Bone marrow aspirate smear · Pappenheim-stained:
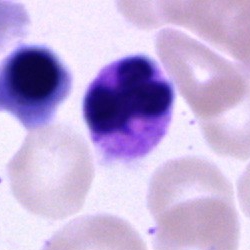 The morphological class is segmented neutrophil.